Bone marrow aspirate smear — 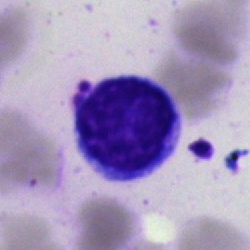Specimen: bone marrow smear.
Morphological class: lymphocyte.
Lineage: lymphoid.